Single-cell crop; May-Grünwald-Giemsa/Pappenheim stain; bone marrow smear:
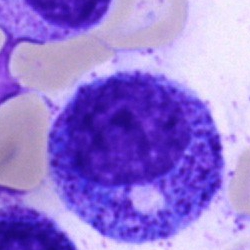
Morphological class = progranulocyte.